Bone marrow aspirate smear — 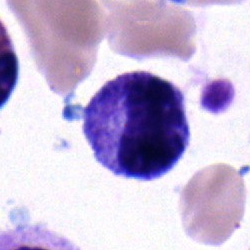Q: What type of cell is this?
A: A metamyelocyte.